Peripheral blood smear
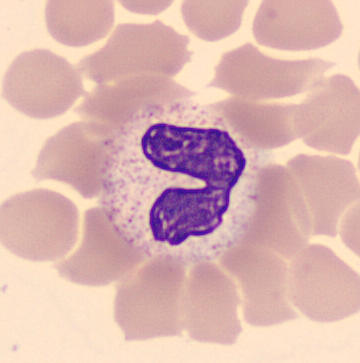
{"cell_type": "stab cell", "lineage": "myeloid"}